Bone marrow smear — 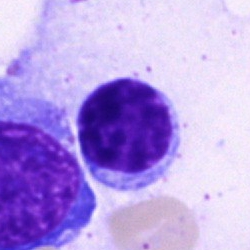
Showing a lymphocyte.